Bone marrow smear. May-Grünwald-Giemsa stain. Brightfield microscopy, 40× oil immersion:
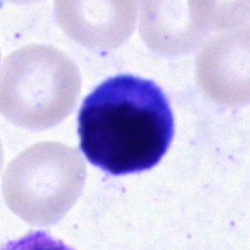

This is a lymphocyte.